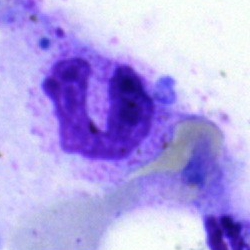
Q: What is the morphological classification of this cell?
A: It is a polymorphonuclear neutrophil.